Bone marrow aspirate smear
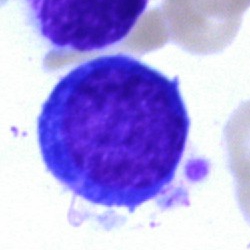Impression → nucleated red cell.